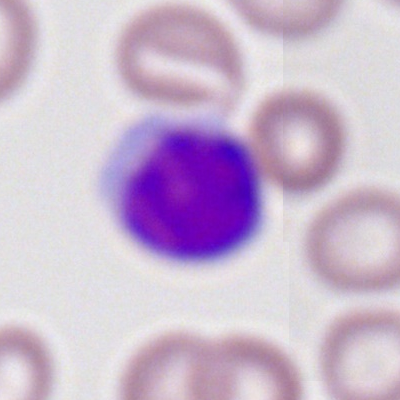

Morphology → lymphocyte.